250×250 px; bone marrow smear
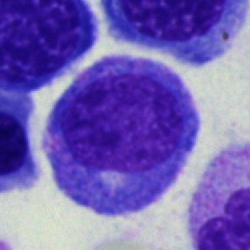

Cell type — promyelocyte.